Bone marrow smear
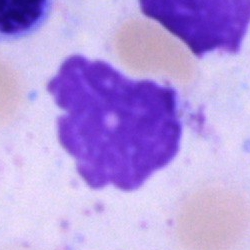 Specimen: bone marrow smear.
Morphological class: artefact.